Field centered on one cell · bone marrow aspirate smear.
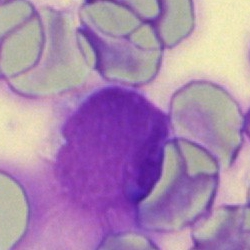 Cell — artifact.